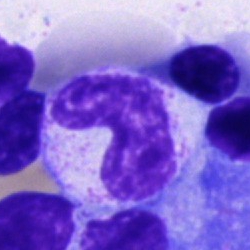 Morphology — band-form neutrophil.